Brightfield, 40× oil-immersion objective; field centered on one cell; bone marrow smear: 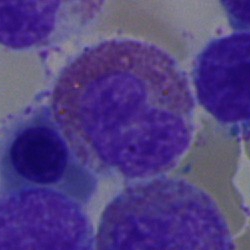
Cell at the center identified as an eosinophilic granulocyte.